Peripheral blood smear:
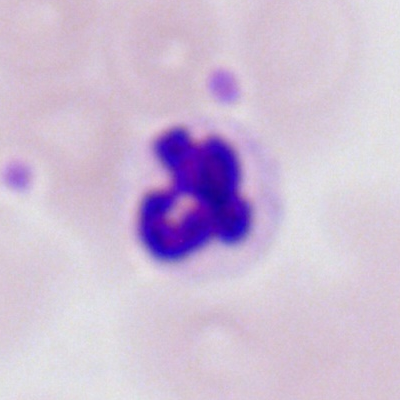

Classification: polymorphonuclear neutrophil.